Bone marrow aspirate smear · 250×250 px.
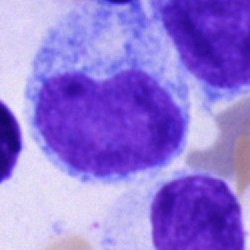
Showing a progranulocyte.